Bone marrow aspirate smear: 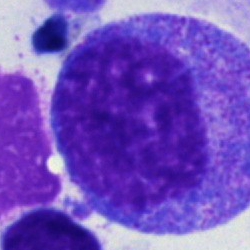Cell — progranulocyte.